250 by 250 pixels. Bone marrow smear. Single-cell crop: 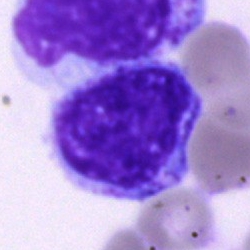
Q: What is shown here?
A: Unidentifiable cell.